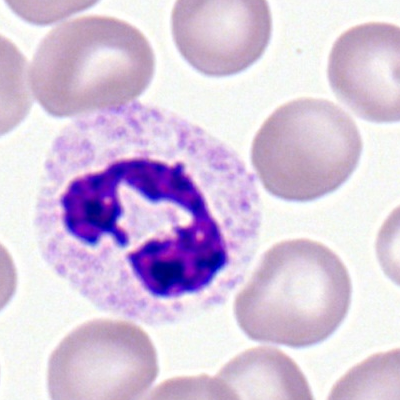

Morphological class = polymorphonuclear neutrophil.